Bone marrow smear
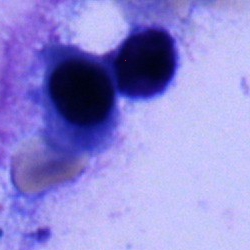

Impression — lymphocyte.